Bone marrow smear; Pappenheim-stained.
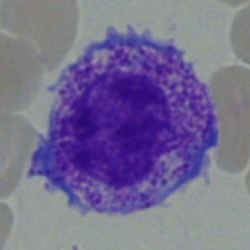 Cell = myelocyte.